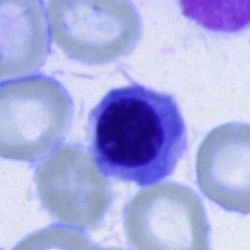 Specimen: bone marrow aspirate smear.
Cell: nucleated red blood cell.
Lineage: erythroid.